Bone marrow aspirate smear · 250×250
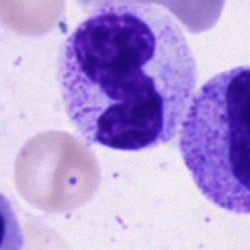
Specimen: bone marrow smear.
Classification: neutrophil (band).